Bone marrow smear — 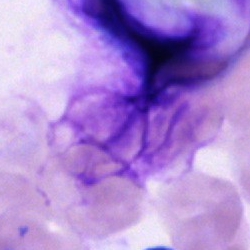
Specimen: bone marrow smear.
Classification: artifact.